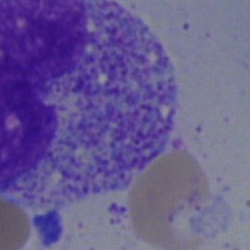Metamyelocyte.